Bone marrow smear.
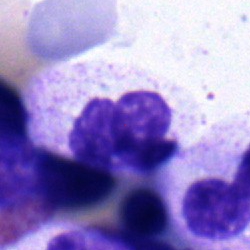

Classification = neutrophil (segmented).